Bone marrow smear; May-Grünwald-Giemsa stain: 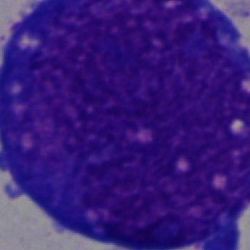Morphology consistent with a blast cell.